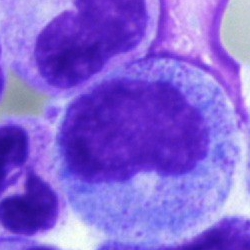 {"cell_type": "myelocyte", "lineage": "myeloid"}